Bone marrow aspirate smear; field centered on one cell:
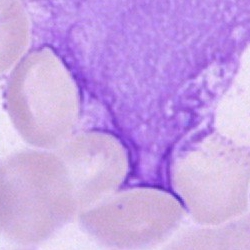 Q: What is shown here?
A: An artefact.